Bone marrow aspirate smear
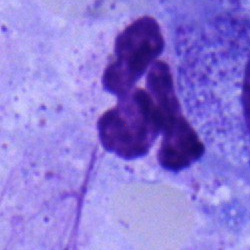 Cell = polymorphonuclear neutrophil.